Bone marrow smear
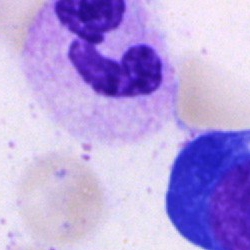 Impression — neutrophil (segmented).